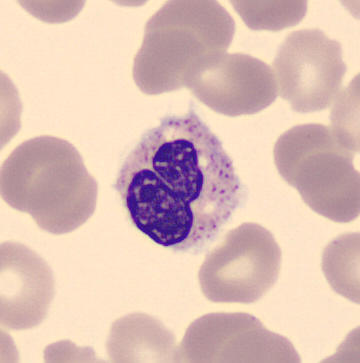 360 by 363 pixels; automated cell imaging (CellaVision DM96); peripheral blood smear. Identified as a stab cell.